Bone marrow smear.
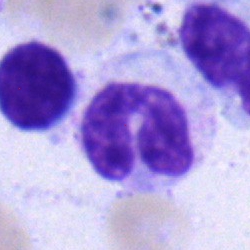 {"cell_type": "band-form neutrophil"}